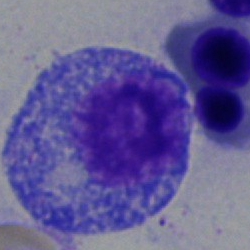Specimen: bone marrow smear.
Morphological class: promyelocyte.
Lineage: myeloid.